Bone marrow aspirate smear · 250×250 px
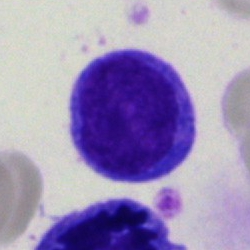Q: What type of cell is this?
A: This is a lymphocyte.